Peripheral blood film: 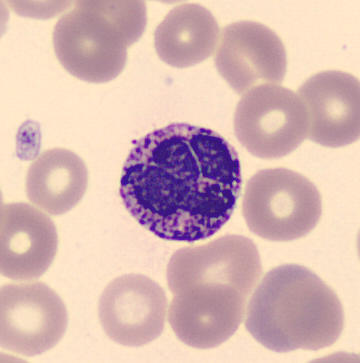
Specimen: peripheral blood smear.
Cell: basophilic granulocyte.
Lineage: myeloid.